May-Grünwald-Giemsa stain; bone marrow aspirate smear; field centered on one cell
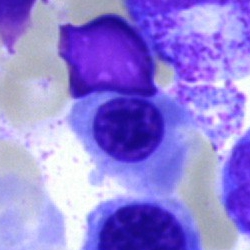

Morphological class: normoblast.